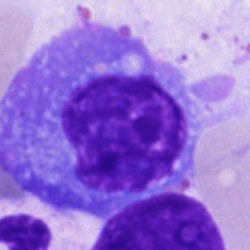
A plasmacyte.